Bone marrow smear: 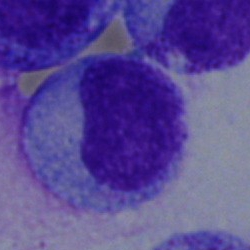Cell type = metamyelocyte.